Bone marrow smear: 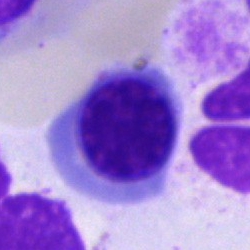
Q: What type of cell is this?
A: Erythroblast.